Bone marrow aspirate smear; 250 by 250 pixels; Pappenheim-stained
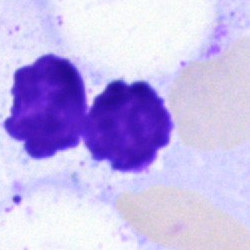

Morphological class: artifact.